Bone marrow smear; cropped around one cell
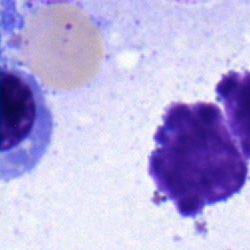Classification = normoblast.